Image size 250×250. Bone marrow smear: 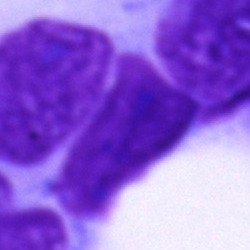 Q: What is shown here?
A: This is an artifact.